Bone marrow smear.
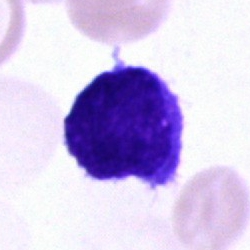
Blast.